Field centered on one cell · bone marrow aspirate smear.
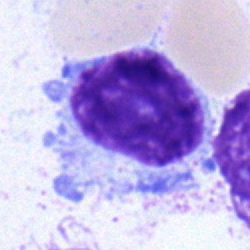
This is a plasma cell.